Bone marrow aspirate smear.
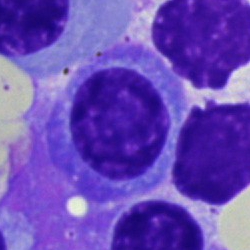
Morphology — plasmacyte.